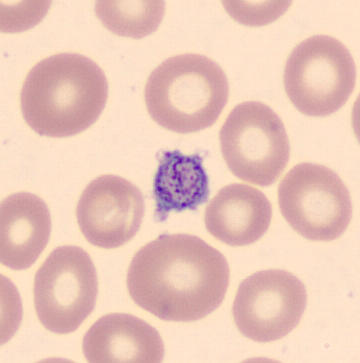
This is a thrombocyte.

Acquisition: CellaVision DM96 · peripheral blood smear.